Bone marrow aspirate smear. Cropped around one cell. MGG-stained:
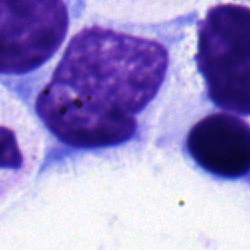

This is a monocyte.